Bone marrow smear; cell of interest centered in the field; brightfield, 40× oil-immersion objective: 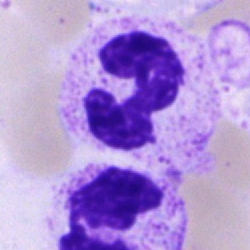
Q: What is shown here?
A: This is a segmented neutrophil.